Bone marrow smear; May-Grünwald-Giemsa/Pappenheim stain
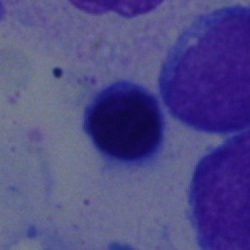
Classification: lymphocyte.